Bone marrow aspirate smear: 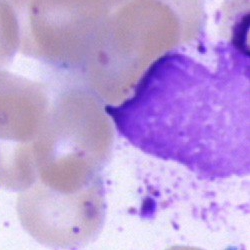 The cell is artefact.